Bone marrow smear; single-cell crop
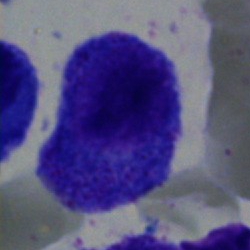
Cell type = promyelocyte.